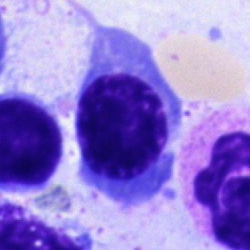
Q: What type of cell is this?
A: This is a nucleated red cell.